Bone marrow smear: 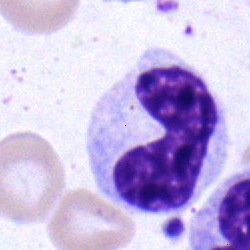

Specimen: bone marrow smear.
Cell: band-form neutrophil.